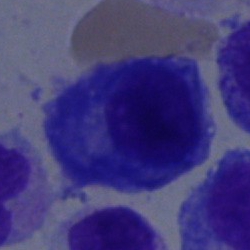
Cell = plasmacyte.